Bone marrow aspirate smear
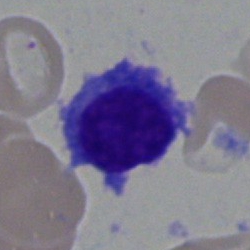Classification — plasma cell.